Bone marrow smear. 250 by 250 pixels
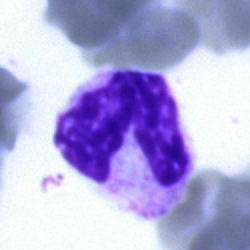

Morphology → neutrophil (segmented).